Bone marrow aspirate smear · cell of interest centered in the field — 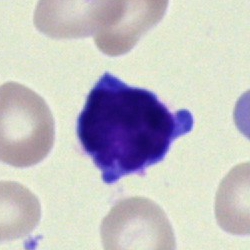The cell shown is a lymphocyte.